Bone marrow smear
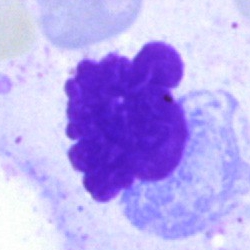 {"cell_type": "artefact"}